Bone marrow smear — 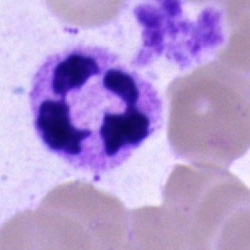

Classification = neutrophil (segmented).